Bone marrow aspirate smear. May-Grünwald-Giemsa/Pappenheim stain. Brightfield microscopy, 40× oil immersion.
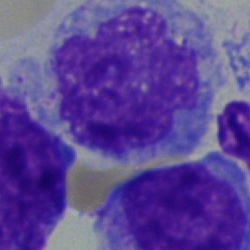 The cell shown is a monocyte.